Bone marrow aspirate smear: 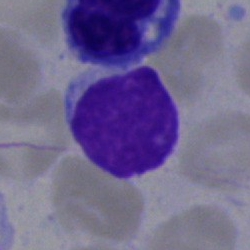

A lymphocyte.